Bone marrow smear: 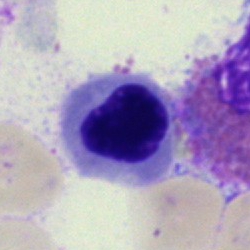 Cell = normoblast.